Bone marrow smear:
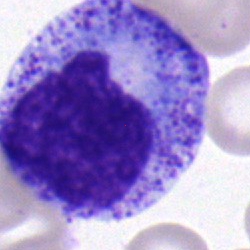 Morphology — promyelocyte.